Bone marrow smear
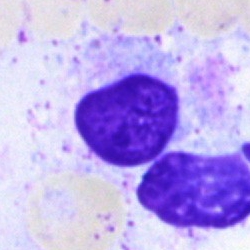An artifact.